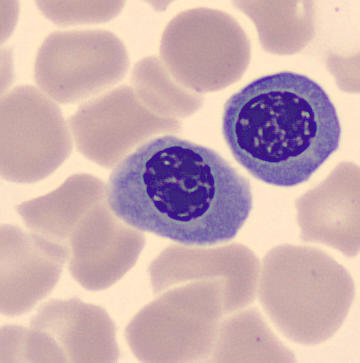This is an erythroblast.
Automated cell imaging (CellaVision DM96) · peripheral blood film.